Pappenheim-stained · bone marrow smear:
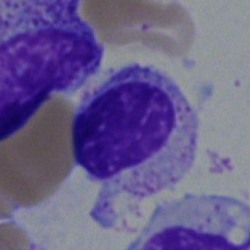This is a myelocyte.